Bone marrow smear.
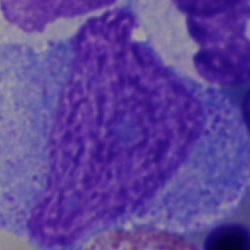

Morphological class = artefact.